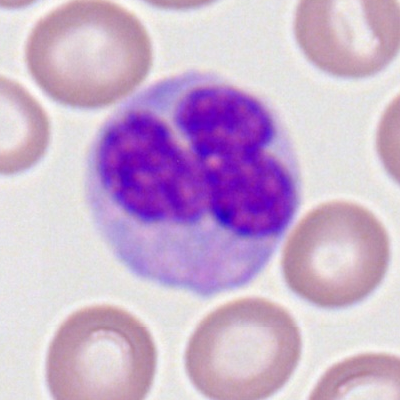The morphological class is monocyte.